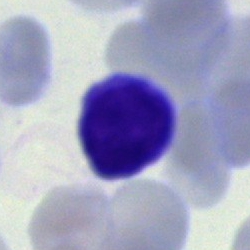

Morphology consistent with a lymphocyte.